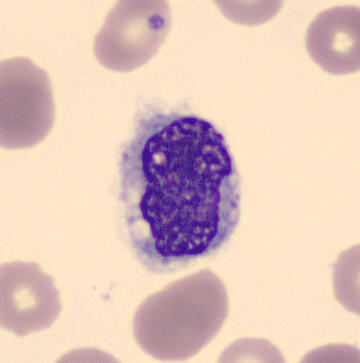360 by 363 pixels; peripheral blood smear. {"cell_type": "monocyte", "lineage": "myeloid"}